May-Grünwald-Giemsa/Pappenheim stain; bone marrow smear
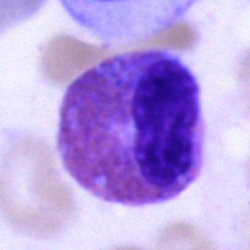 Specimen: bone marrow aspirate smear.
Classification: eosinophilic granulocyte.